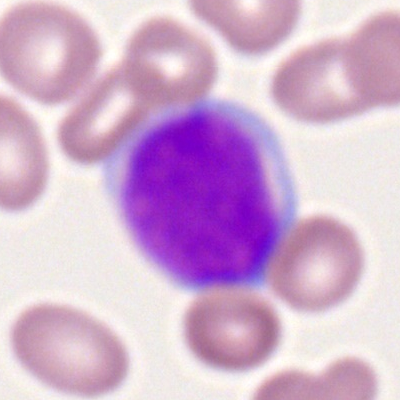
Q: What cell is this?
A: A myeloid blast.